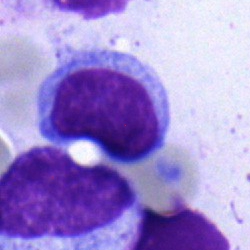 Specimen: bone marrow aspirate smear.
Classification: lymphocyte.
Lineage: lymphoid.